Bone marrow smear: 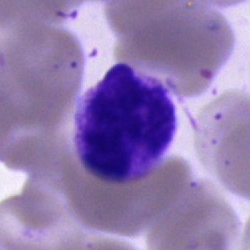
Q: What cell is this?
A: A polymorphonuclear neutrophil.